Bone marrow smear:
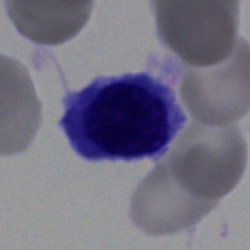

Cell at the center identified as a lymphocyte.